Peripheral blood film: 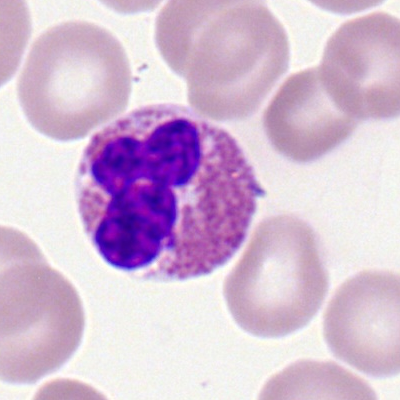
Specimen: peripheral blood film.
Morphological class: eosinophilic granulocyte.
Lineage: myeloid.